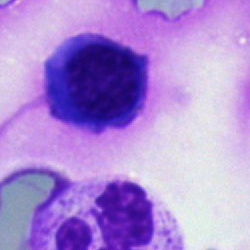
Q: What type of cell is this?
A: This is a nucleated red blood cell.